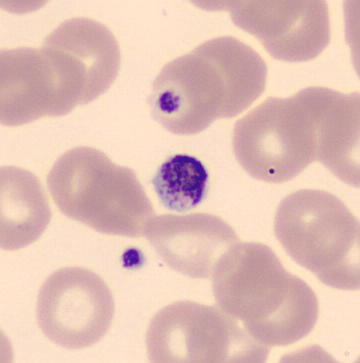 Cell type = thrombocyte.